Pappenheim-stained; bone marrow aspirate smear.
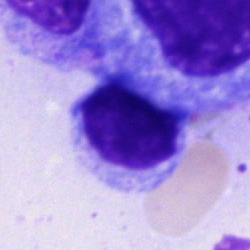

An unidentifiable cell.